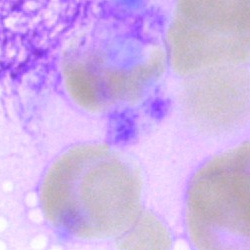

Artefact.